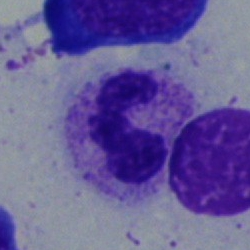 Morphological class — polymorphonuclear neutrophil.